Bone marrow aspirate smear. Single-cell crop: 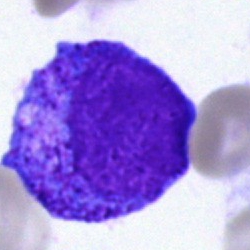Morphology → progranulocyte.